Brightfield, 40× oil-immersion objective · bone marrow aspirate smear: 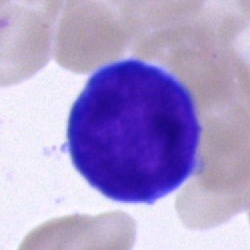 Morphology → pronormoblast.